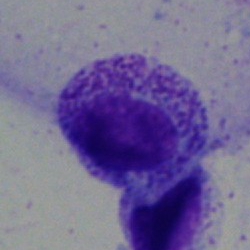 Morphological class: myelocyte.